Bone marrow aspirate smear. May-Grünwald-Giemsa stain:
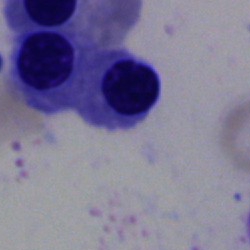A normoblast.